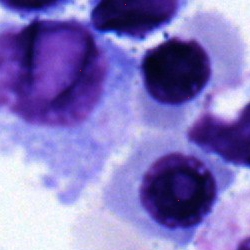Q: Identify the cell.
A: This is a lymphocyte.